Bone marrow smear; brightfield, 40× oil-immersion objective
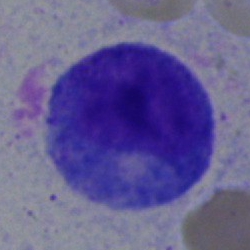
Morphology consistent with a progranulocyte.